Bone marrow smear
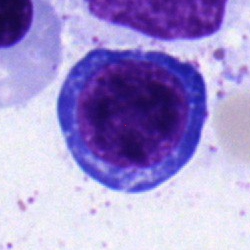
This is a proerythroblast.